40× objective, oil immersion. Bone marrow smear. 250×250
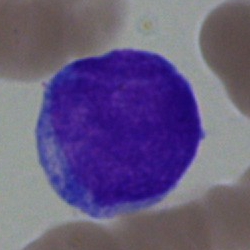 Blast.